40× objective, oil immersion. Bone marrow smear
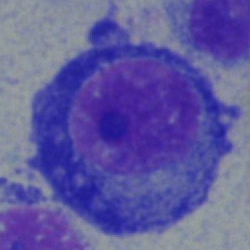
Morphology — plasmacyte.